Peripheral blood smear; cell of interest centered in the field.
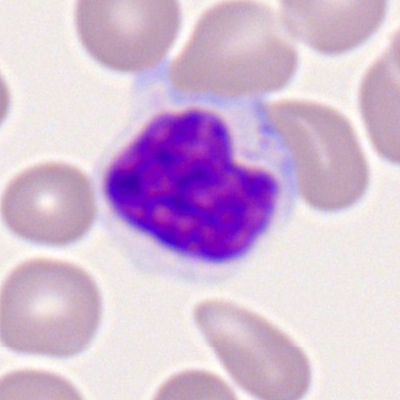

Q: What is the morphological classification of this cell?
A: Lymphocyte.